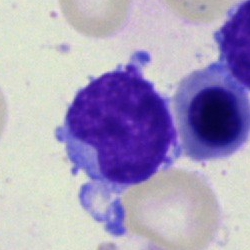

Cell — lymphocyte.